May-Grünwald-Giemsa/Pappenheim stain; bone marrow aspirate smear:
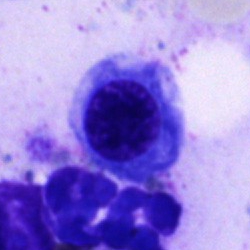

The classification is nucleated red blood cell.